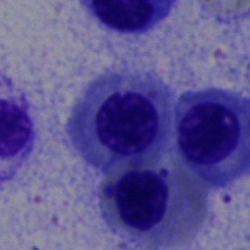
Cell = normoblast.